May-Grünwald-Giemsa/Pappenheim stain · brightfield, 40× oil-immersion objective · bone marrow aspirate smear:
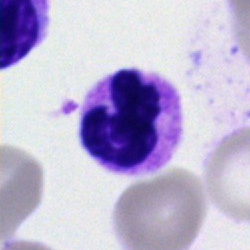Cell at the center identified as a neutrophil (segmented).